Cropped around one cell. Bone marrow smear. 250×250 px:
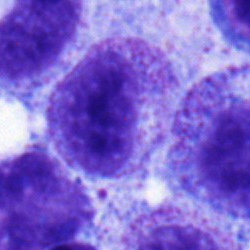
Showing a myelocyte.